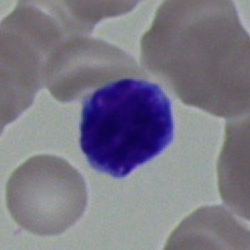 {"cell_type": "lymphocyte"}